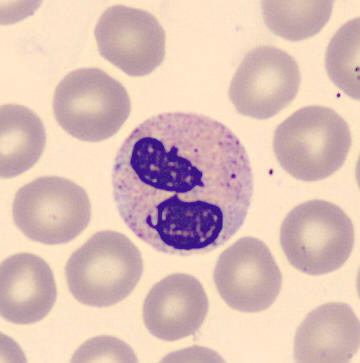 Cell type: polymorphonuclear neutrophil.